Bone marrow aspirate smear; 40× oil immersion — 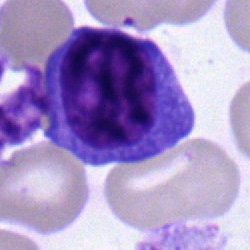Cell type — plasma cell.